Cropped around one cell; 250 by 250 pixels; bone marrow aspirate smear
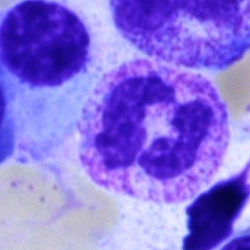Classification — segmented neutrophil.